Bone marrow aspirate smear — 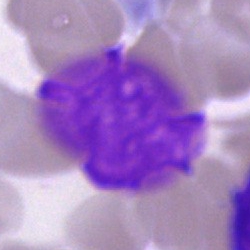Morphology → artifact.